Cell of interest centered in the field · bone marrow smear.
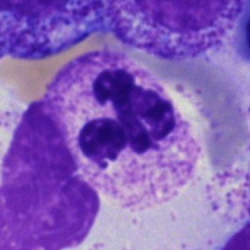Segmented neutrophil.